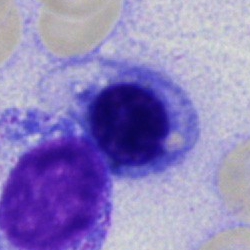{"cell_type": "erythroblast", "lineage": "erythroid"}